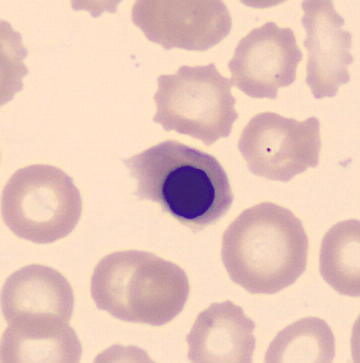 Impression → nucleated red blood cell.

Preparation: Peripheral blood film.